Peripheral blood smear:
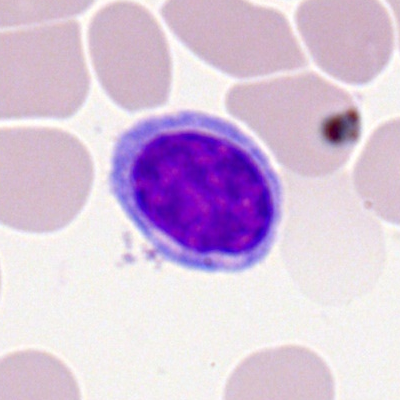

Impression → lymphocyte.